Bone marrow smear. Cell of interest centered in the field
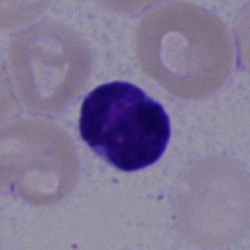The cell type is lymphocyte.